Cropped around one cell. Bone marrow aspirate smear.
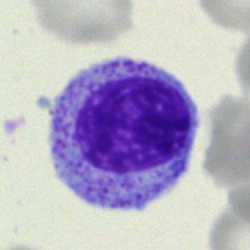Q: Which cell type is shown here?
A: This is a myelocyte.